Bone marrow aspirate smear:
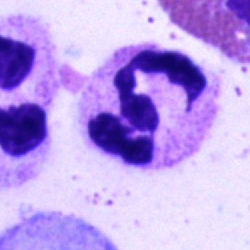Impression → segmented neutrophil.